Bone marrow aspirate smear: 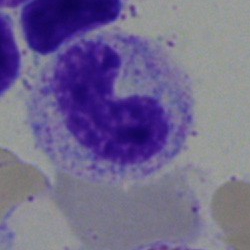Band neutrophil.